40× oil immersion · bone marrow aspirate smear · 250 by 250 pixels: 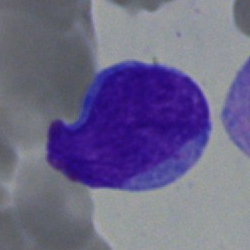 Cell at the center identified as a blast.